Bone marrow smear:
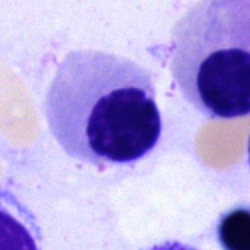
Impression → normoblast.